Image size 250×250. Field centered on one cell. Bone marrow smear: 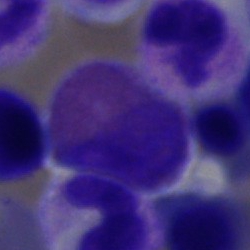 Classification — eosinophil.